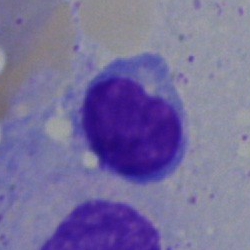Bone marrow smear showing a lymphocyte.